Bone marrow aspirate smear
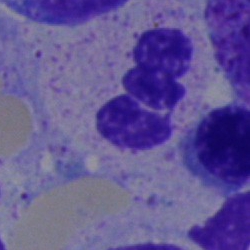

Showing a polymorphonuclear neutrophil.